May-Grünwald-Giemsa stain · bone marrow smear · image size 250×250.
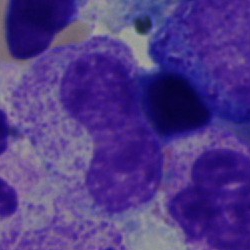A band-form neutrophil.